May-Grünwald-Giemsa/Pappenheim stain. Bone marrow smear
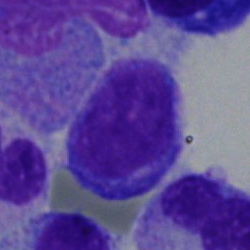
Q: Identify the cell.
A: Lymphocyte.